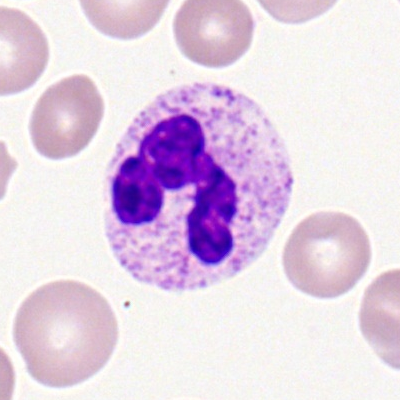 Impression — polymorphonuclear neutrophil.